Peripheral blood film — 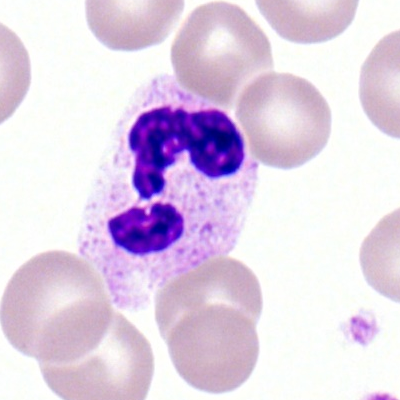
Classification = neutrophil (segmented).